Bone marrow aspirate smear
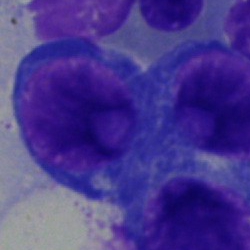 Q: Which cell type is shown here?
A: It is a pronormoblast.